Bone marrow aspirate smear — 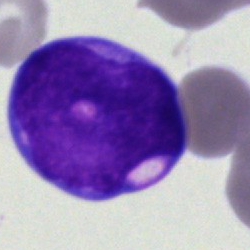This is a blast cell.